Bone marrow smear
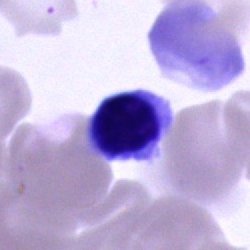 Specimen: bone marrow smear.
Cell: normoblast.